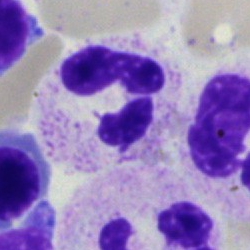
Morphological class: neutrophil (segmented).